Brightfield microscopy, 40× oil immersion; bone marrow aspirate smear; May-Grünwald-Giemsa stain — 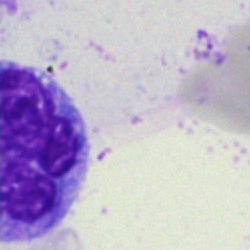 {"cell_type": "artefact"}